Bone marrow smear
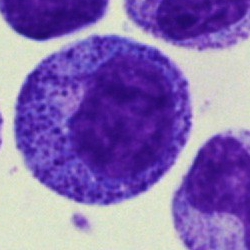 Classification — progranulocyte.